100× objective, oil immersion · peripheral blood smear
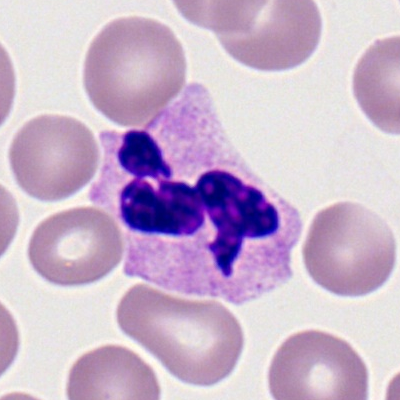 Specimen: peripheral blood film.
Classification: polymorphonuclear neutrophil.
Lineage: myeloid.